Peripheral blood smear:
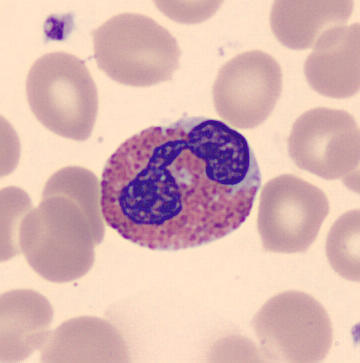Showing an eosinophilic granulocyte.